Bone marrow aspirate smear.
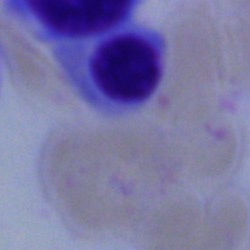
Classification = erythroblast.